Bone marrow aspirate smear · cell of interest centered in the field — 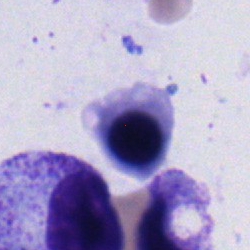Cell at the center identified as an erythroblast.